Bone marrow aspirate smear.
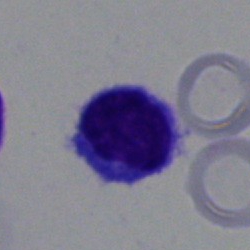
Q: Which cell type is shown here?
A: Lymphocyte.